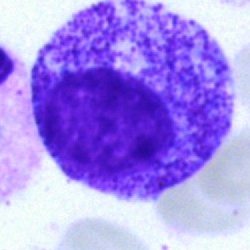 Morphology — myelocyte.